Brightfield, 40× oil-immersion objective · bone marrow smear: 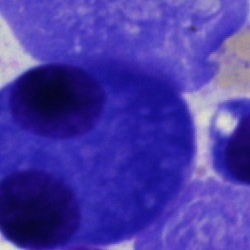 This is a plasmacyte.